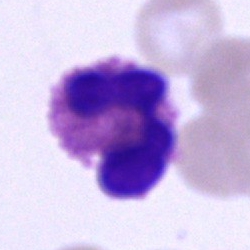
Specimen: bone marrow smear.
Classification: eosinophil.